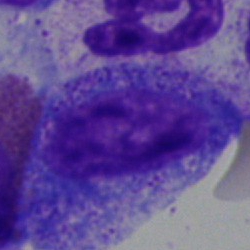 Specimen: bone marrow smear.
Morphological class: progranulocyte.